250 by 250 pixels · bone marrow aspirate smear: 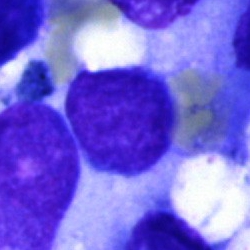
Classification — lymphocyte.